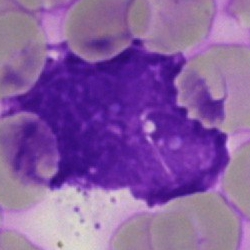
The morphological class is artefact.